360 by 363 pixels. Peripheral blood film. CellaVision DM96.
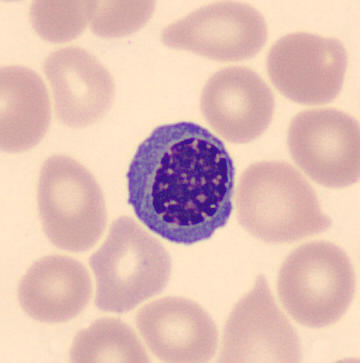 Q: What cell is this?
A: Nucleated red cell.